Bone marrow aspirate smear: 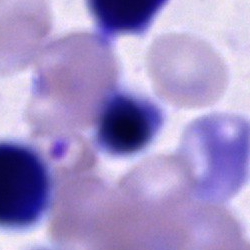
Q: What type of cell is this?
A: An unidentifiable cell.